Bone marrow aspirate smear.
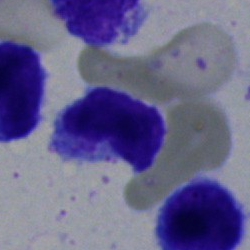Cell type = lymphocyte.